Peripheral blood film: 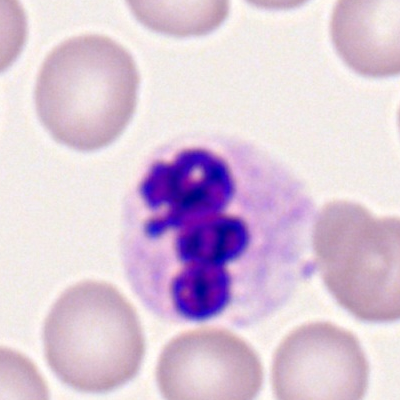
Showing a segmented neutrophil.